Image size 250×250. Bone marrow smear: 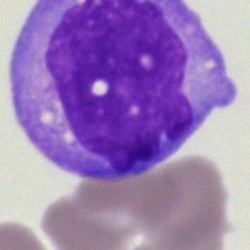 Morphological class — monocyte.